Peripheral blood film.
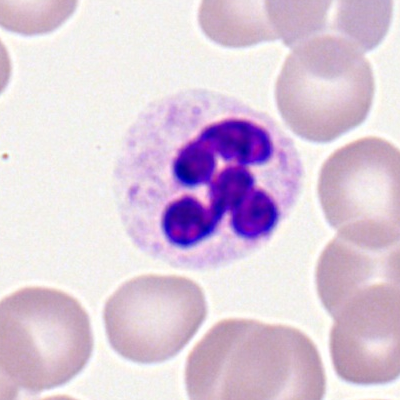

Specimen: peripheral blood film.
Morphological class: segmented neutrophil.